Bone marrow aspirate smear:
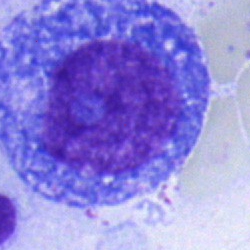
A progranulocyte.